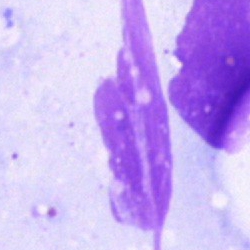Bone marrow aspirate smear, cell at the center — artifact.